250×250; bone marrow smear — 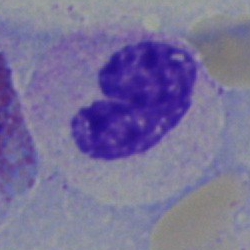Cell type — stab cell.